Bone marrow aspirate smear: 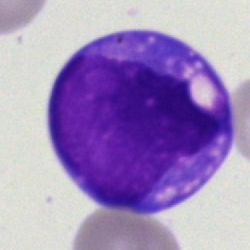

A blast.